250 by 250 pixels; bone marrow smear
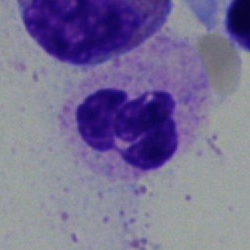 Cell at the center identified as a polymorphonuclear neutrophil.